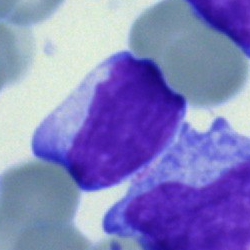

Bone marrow smear showing a lymphocyte.